Cropped around one cell · bone marrow aspirate smear:
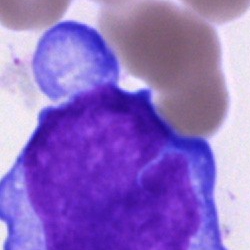
Cell at the center identified as a blast.